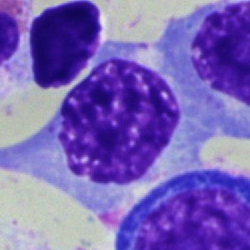

Cell: nucleated red blood cell.